May-Grünwald-Giemsa stain; bone marrow smear — 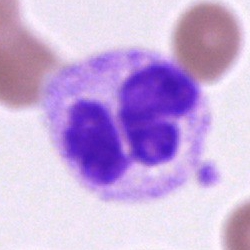

The morphological class is segmented neutrophil.